Bone marrow aspirate smear. Cell of interest centered in the field: 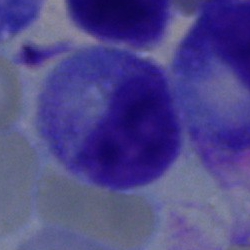Specimen: bone marrow smear.
Cell type: myelocyte.